Brightfield, 100× oil-immersion objective; peripheral blood film; image size 400×400
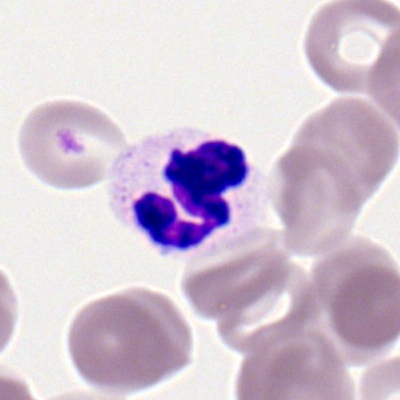

Morphology — segmented neutrophil.